Bone marrow aspirate smear — 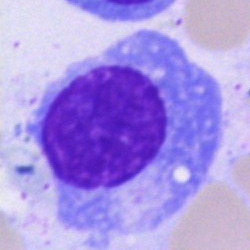 Specimen: bone marrow aspirate smear.
Cell: plasma cell.
Lineage: lymphoid.